Bone marrow smear:
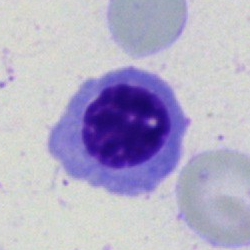Classification = nucleated red blood cell.